Bone marrow smear: 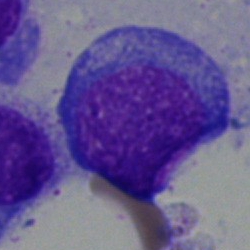 {"cell_type": "pronormoblast", "lineage": "erythroid"}